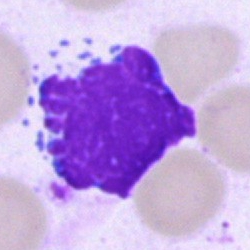 {"cell_type": "artefact"}